May-Grünwald-Giemsa/Pappenheim stain. Bone marrow smear
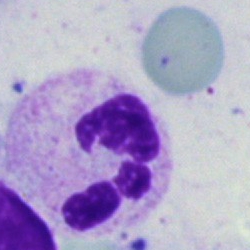

{"cell_type": "segmented neutrophil", "lineage": "myeloid"}